Bone marrow aspirate smear — 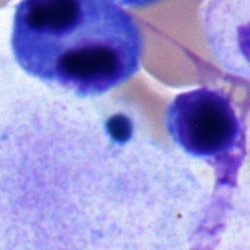 Impression — lymphocyte.